Bone marrow aspirate smear — 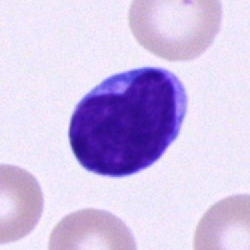 Specimen: bone marrow aspirate smear.
Classification: lymphocyte.
Lineage: lymphoid.